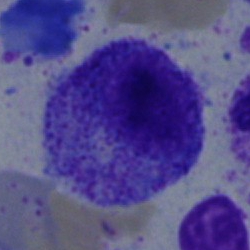 Impression → myelocyte.